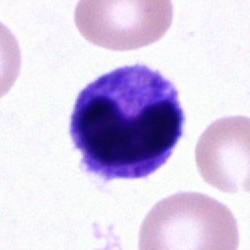

Specimen: bone marrow aspirate smear.
Cell: unidentifiable cell.